Brightfield, 40× oil-immersion objective · bone marrow smear: 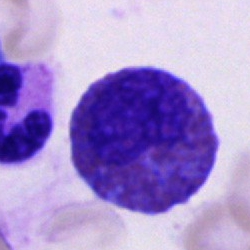Cell type: eosinophilic granulocyte.